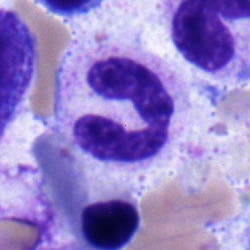 The cell shown is a neutrophil (segmented).